Bone marrow smear. Cropped around one cell.
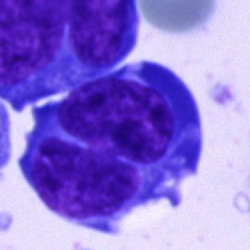 Morphology → blast cell.